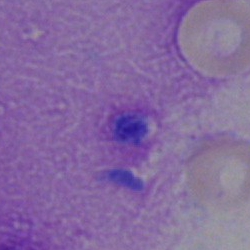

Specimen: bone marrow aspirate smear.
Morphological class: artifact.